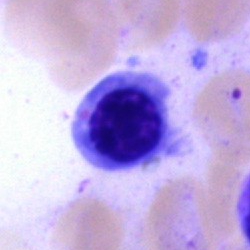 Impression → erythroblast.